250×250. May-Grünwald-Giemsa stain. Bone marrow smear: 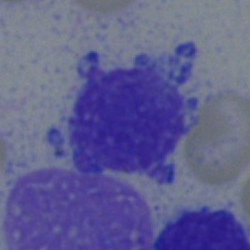A lymphocyte.